May-Grünwald-Giemsa/Pappenheim stain; bone marrow smear:
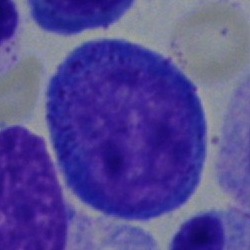
The cell is progranulocyte.